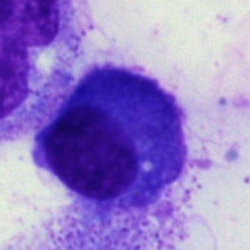
Cell at the center identified as a plasmacyte.